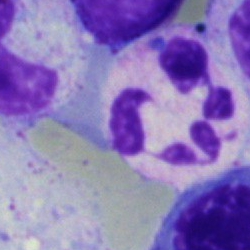 Specimen: bone marrow aspirate smear.
Classification: segmented neutrophil.
Lineage: myeloid.